Image size 250×250; bone marrow aspirate smear:
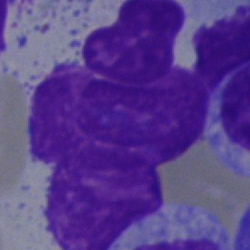Classification — artifact.